Bone marrow aspirate smear. May-Grünwald-Giemsa/Pappenheim stain — 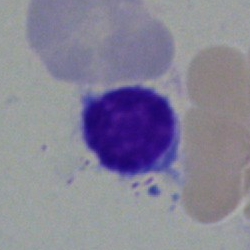

Q: Which cell type is shown here?
A: It is a lymphocyte.